Bone marrow smear:
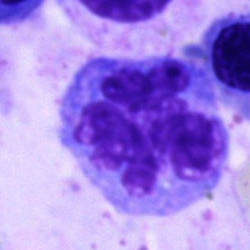Morphological class — monocyte.